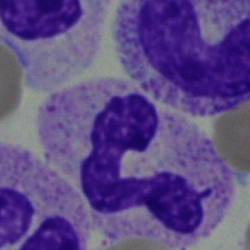

Bone marrow aspirate smear, cell at the center — segmented neutrophil.